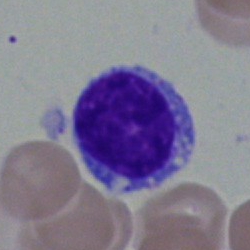This is a lymphocyte.